Bone marrow smear:
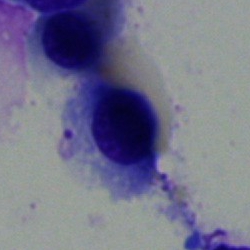 Impression → nucleated red blood cell.